Bone marrow aspirate smear:
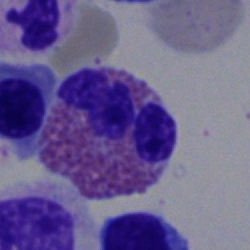 Morphological class = eosinophil.